Bone marrow aspirate smear; brightfield microscopy, 40× oil immersion:
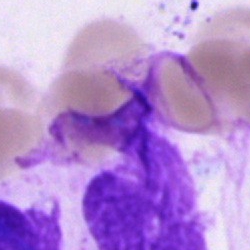
Showing an artefact.